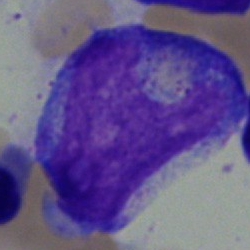

Single-cell crop from a bone marrow smear: progranulocyte.